40× oil immersion. Pappenheim-stained. Bone marrow aspirate smear
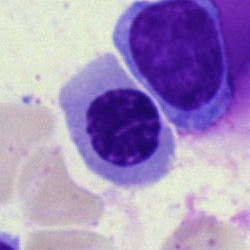Nucleated red cell.